Romanowsky-type stain · peripheral blood smear.
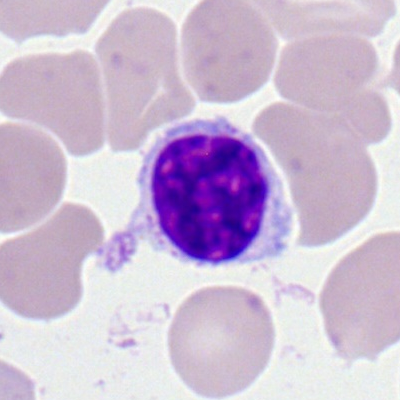
Specimen: peripheral blood smear.
Cell: typical lymphocyte.